Bone marrow smear
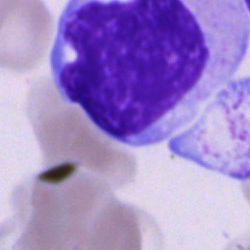 Unidentifiable cell.